Bone marrow aspirate smear: 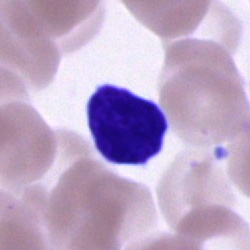 Classification — unidentifiable cell.